Bone marrow aspirate smear; 40× oil immersion: 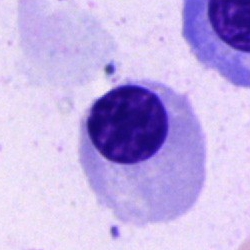Cell type = normoblast.